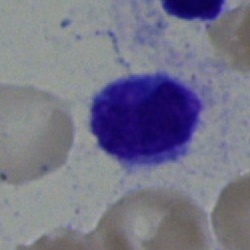Morphological class: lymphocyte.